Bone marrow smear
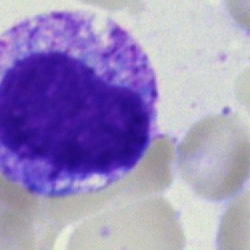
Impression → artefact.